Bone marrow aspirate smear. 40× oil immersion — 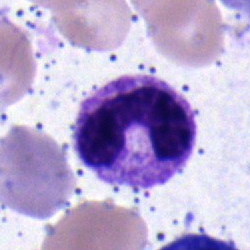 Impression — band neutrophil.